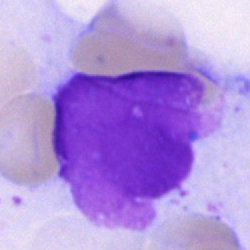Morphology → artefact.